Bone marrow smear · image size 250×250 · cropped around one cell: 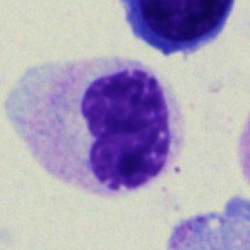 Impression — metamyelocyte.